Peripheral blood film — 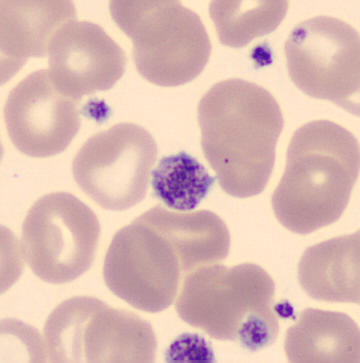

Platelet (thrombocyte).